Bone marrow aspirate smear — 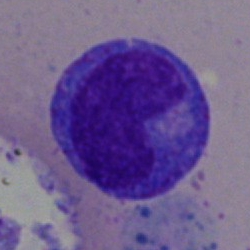 {"cell_type": "monocyte"}